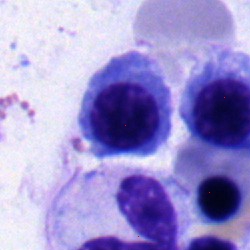
Bone marrow smear showing an erythroblast.